Peripheral blood film; 100× oil immersion, 14.14 px/µm — 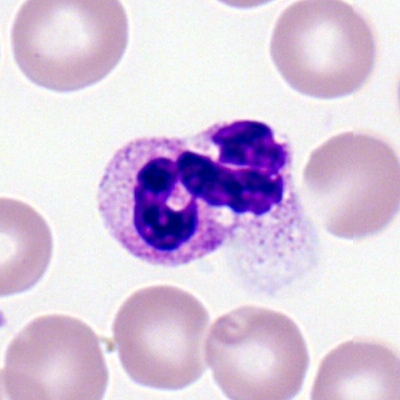
Morphology — segmented neutrophil.